Bone marrow aspirate smear
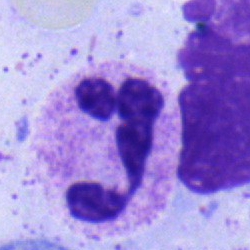
Q: What type of cell is this?
A: It is a segmented neutrophil.